40× objective, oil immersion; bone marrow aspirate smear; MGG-stained: 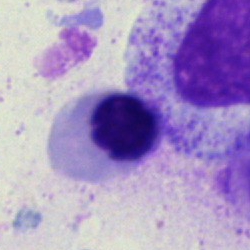

Morphological class = normoblast.